Bone marrow aspirate smear
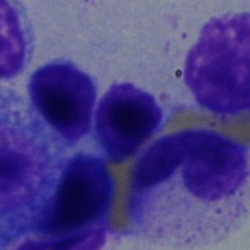 Morphological class — lymphocyte.